Peripheral blood film. Romanowsky-stained. 100× objective, oil immersion.
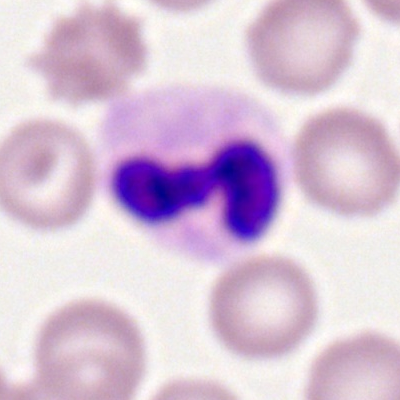

Q: Which cell type is shown here?
A: Segmented neutrophil.